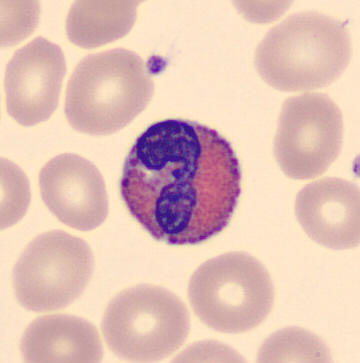

Cell at the center identified as an eosinophilic granulocyte.
Peripheral blood smear.